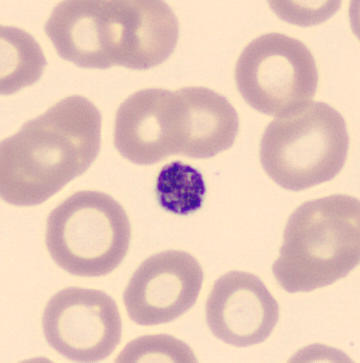

Impression → platelet (thrombocyte).

Acquisition: Image size 360×363. Automated cell imaging (CellaVision DM96). Peripheral blood smear.